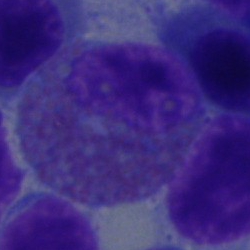Cell = eosinophil.